Bone marrow smear · May-Grünwald-Giemsa stain:
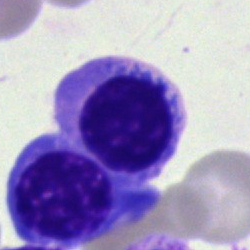

This is a nucleated red cell.